Bone marrow aspirate smear · 250 by 250 pixels.
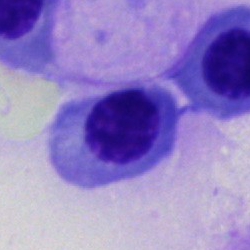 The cell is erythroblast.